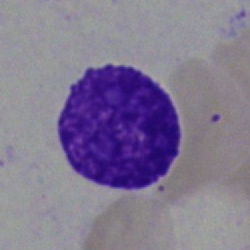
Showing an artifact.